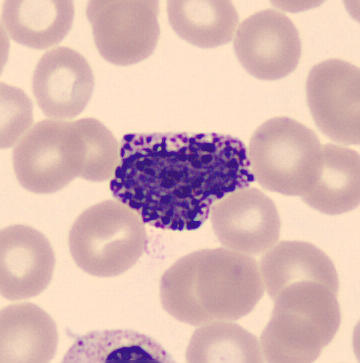 Peripheral blood film. Cell of interest centered in the field.

The cell shown is a basophil.